May-Grünwald-Giemsa stain. Bone marrow aspirate smear
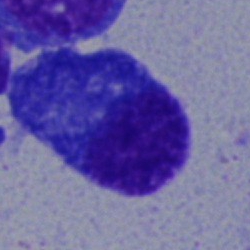

Q: What is shown here?
A: It is a plasma cell.